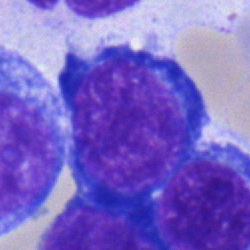
The cell shown is a pronormoblast.